Bone marrow aspirate smear. Field centered on one cell:
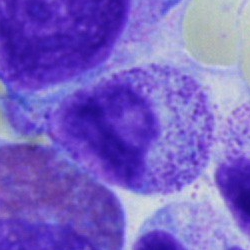Classification = myelocyte.